Bone marrow smear: 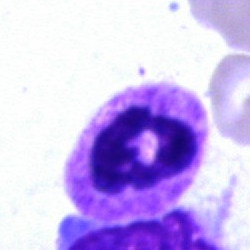

Q: What type of cell is this?
A: This is a neutrophil (segmented).